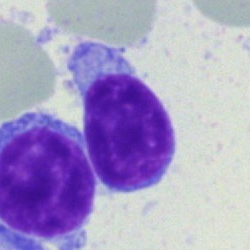

Impression → lymphocyte.